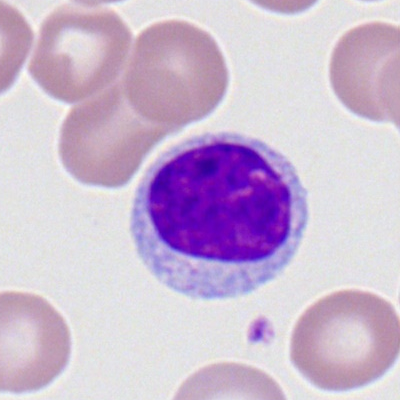
A typical lymphocyte.